Bone marrow smear. Cropped around one cell: 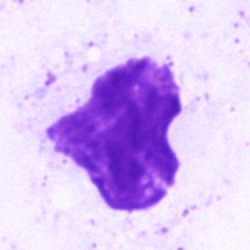 Q: What is shown here?
A: This is an artefact.